Peripheral blood smear:
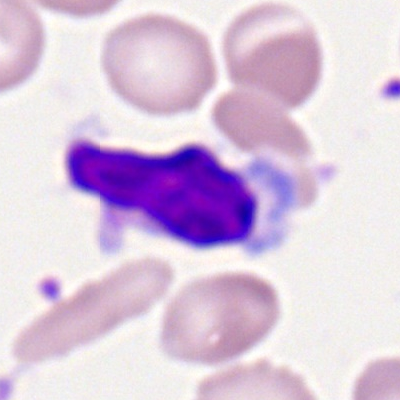
Showing a typical lymphocyte.